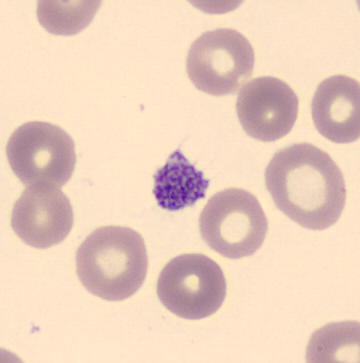From a peripheral blood smear: a platelet (thrombocyte).